Bone marrow aspirate smear
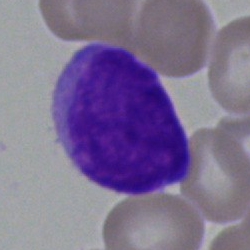
The cell shown is a blast.